Bone marrow aspirate smear
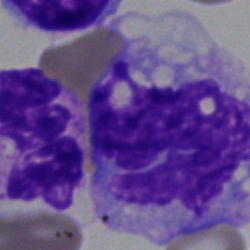

Morphology consistent with a monocyte.